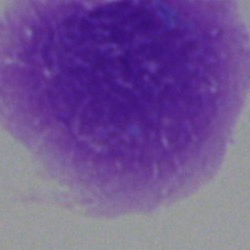 Morphology → artifact.